Brightfield microscopy, 40× oil immersion · bone marrow smear:
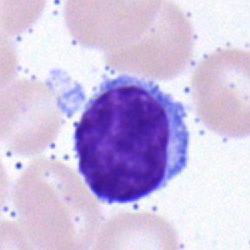 Specimen: bone marrow smear.
Classification: lymphocyte.
Lineage: lymphoid.